Bone marrow smear. Brightfield microscopy, 40× oil immersion:
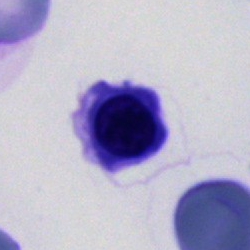

Specimen: bone marrow aspirate smear.
Cell type: erythroblast.
Lineage: erythroid.